40× oil immersion; bone marrow smear: 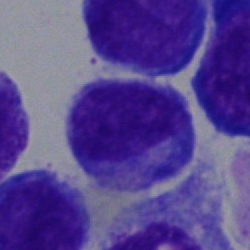Morphology — lymphocyte.